Bone marrow smear: 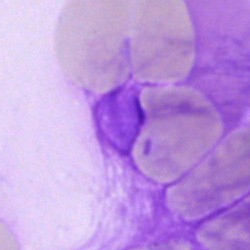

Morphology — artefact.